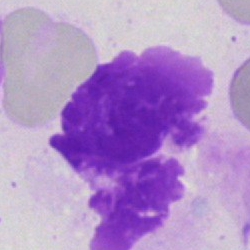

Morphology — artefact.